Brightfield microscopy, 40× oil immersion; bone marrow aspirate smear:
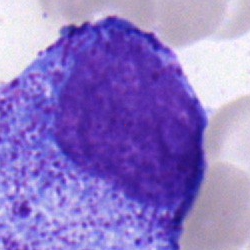

Cell at the center identified as a progranulocyte.